Bone marrow smear · cropped around one cell: 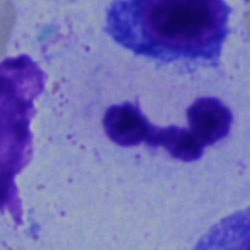 The cell is neutrophil (segmented).